Bone marrow smear.
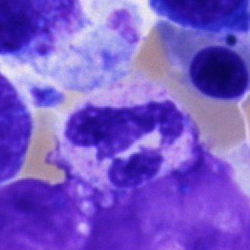 Segmented neutrophil.